Bone marrow smear.
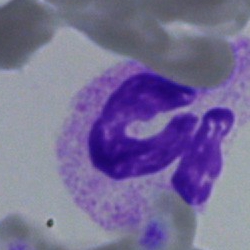
Morphological class: segmented neutrophil.